Pappenheim-stained; bone marrow aspirate smear.
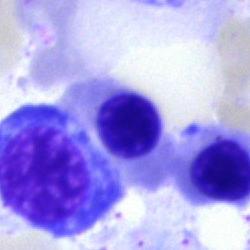

Q: What cell is this?
A: A normoblast.